Peripheral blood film: 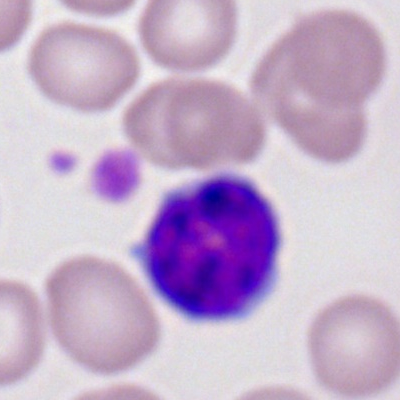 Morphology — typical lymphocyte.